Bone marrow aspirate smear; 250×250 px:
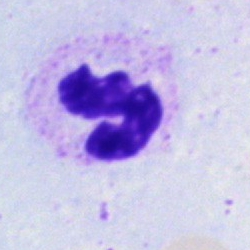
Specimen: bone marrow smear.
Morphological class: neutrophil (segmented).
Lineage: myeloid.